Pappenheim-stained. Bone marrow aspirate smear
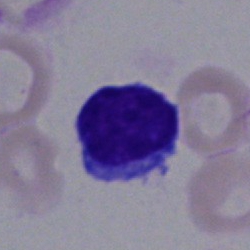

Morphological class — lymphocyte.